Bone marrow aspirate smear:
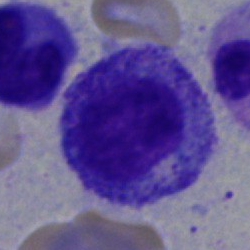
Cell type — myelocyte.